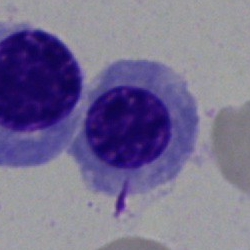

The cell shown is a normoblast.